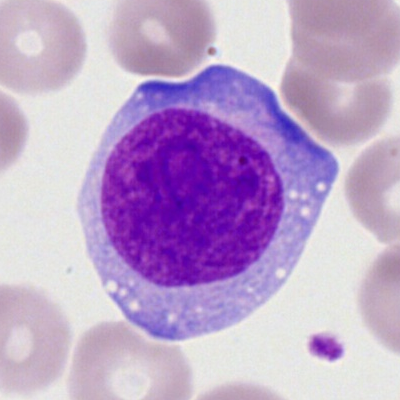

Peripheral blood film, cell at the center — myeloblast.